250×250. Bone marrow aspirate smear: 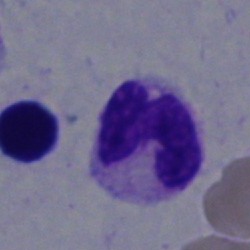

Specimen: bone marrow smear.
Classification: segmented neutrophil.
Lineage: myeloid.